Bone marrow smear: 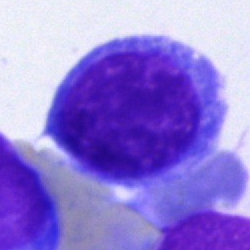

Impression → nucleated red blood cell.